Bone marrow aspirate smear:
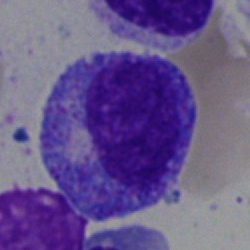
Cell type: promyelocyte.